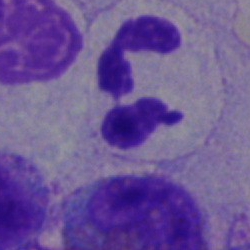

Cell — polymorphonuclear neutrophil.